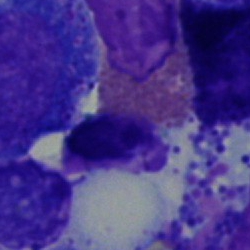Q: What is shown here?
A: Eosinophilic granulocyte.